Bone marrow smear:
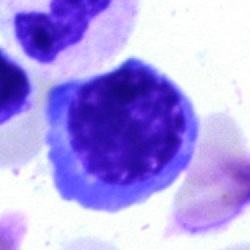Q: What is the morphological classification of this cell?
A: Nucleated red cell.